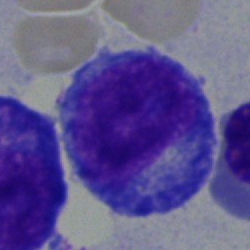

Classification = promyelocyte.